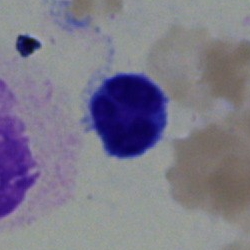Cell at the center identified as a lymphocyte.